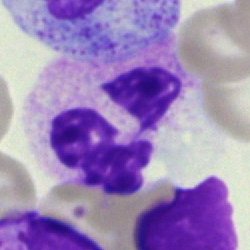 Cell — segmented neutrophil.